Bone marrow smear:
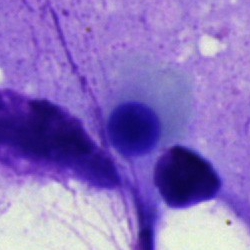This is a nucleated red cell.